Bone marrow aspirate smear; cell of interest centered in the field; image size 250×250.
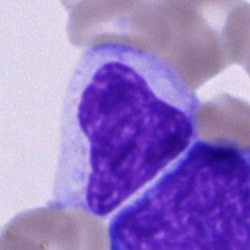 Q: What is the morphological classification of this cell?
A: An unidentifiable cell.